Field centered on one cell. Bone marrow smear.
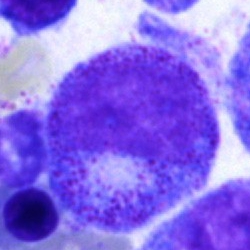Progranulocyte.